Peripheral blood film: 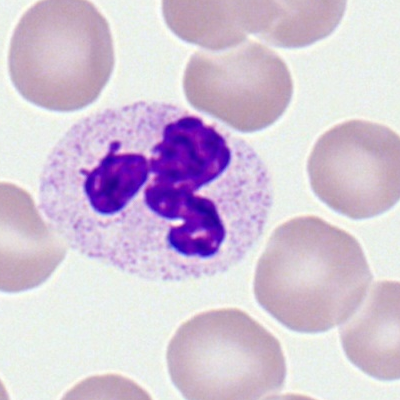 Cell at the center identified as a neutrophil (segmented).